May-Grünwald-Giemsa stain; bone marrow smear:
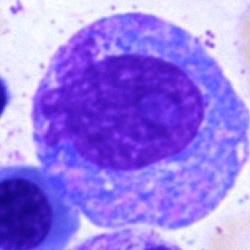

Specimen: bone marrow smear.
Cell type: promyelocyte.